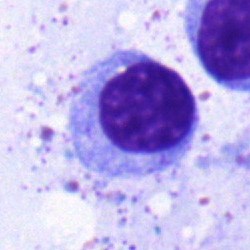 This is a lymphocyte.